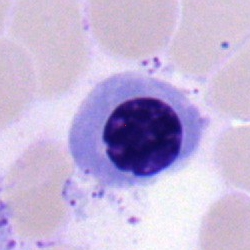Bone marrow aspirate smear, cell at the center — nucleated red cell.